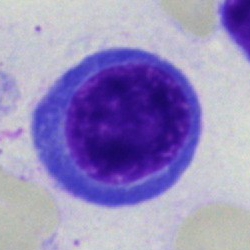 Morphology consistent with a nucleated red cell.